Bone marrow smear
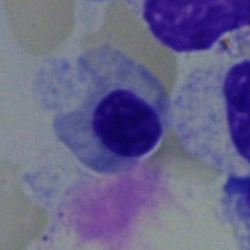

Morphology → nucleated red cell.